Bone marrow smear — 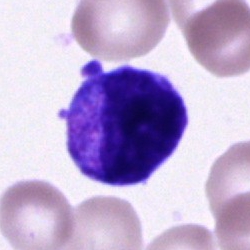 The cell type is unidentifiable cell.